Bone marrow smear; 250 by 250 pixels:
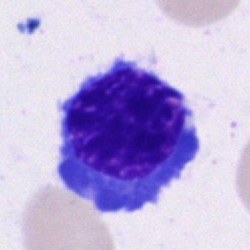
Specimen: bone marrow smear.
Classification: nucleated red cell.
Lineage: erythroid.